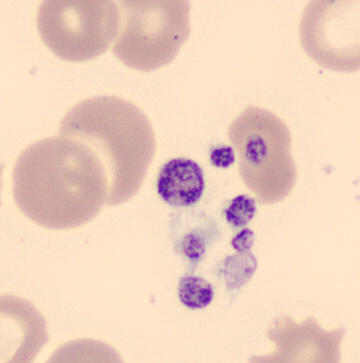 Classification — platelet.

Preparation: Peripheral blood smear.